Bone marrow smear.
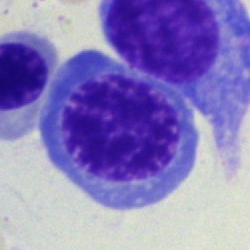Cell type: normoblast.